Bone marrow smear.
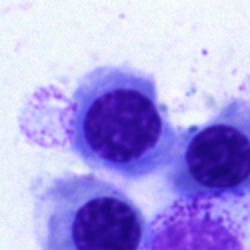 Impression → nucleated red blood cell.